MGG-stained · bone marrow smear — 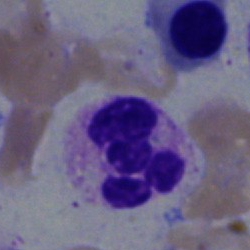

Q: What is shown here?
A: It is a segmented neutrophil.